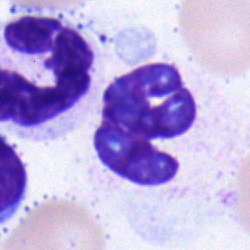

Bone marrow aspirate smear, cell at the center — segmented neutrophil.